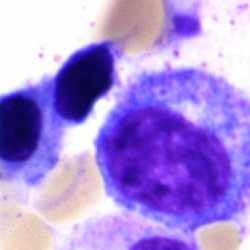Q: Which cell type is shown here?
A: This is a progranulocyte.